Bone marrow aspirate smear — 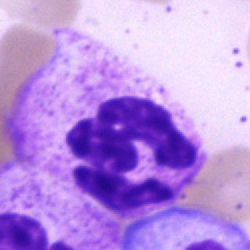

Cell at the center identified as a segmented neutrophil.